Bone marrow smear; 250×250 px.
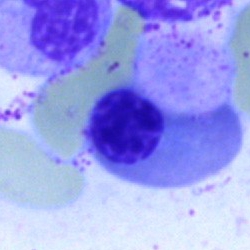 Morphological class = nucleated red blood cell.